Bone marrow smear
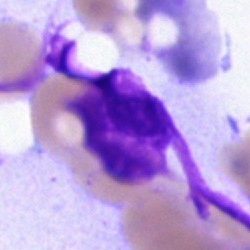
Artefact.